Bone marrow smear · 250×250 — 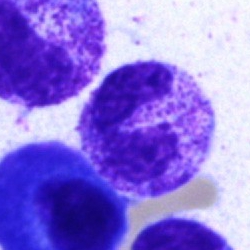
Showing a band neutrophil.